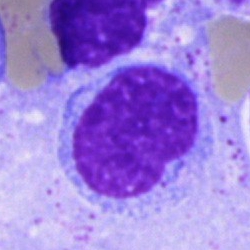

Impression — blast.